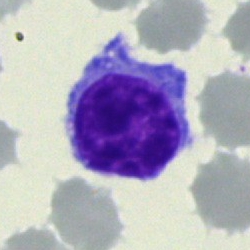 Morphological class: lymphocyte.